Bone marrow aspirate smear — 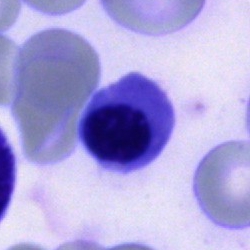
Specimen: bone marrow smear.
Cell type: nucleated red blood cell.
Lineage: erythroid.